Cropped around one cell · bone marrow smear
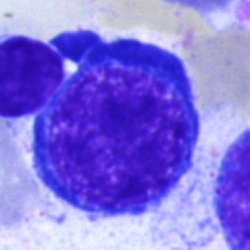The cell shown is an erythroblast.